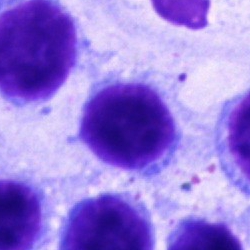 Q: What is the morphological classification of this cell?
A: Lymphocyte.